Single-cell crop. Bone marrow aspirate smear. Pappenheim-stained
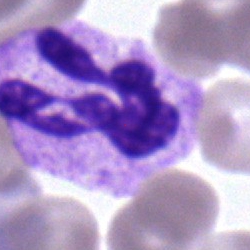Specimen: bone marrow smear.
Cell type: neutrophil (segmented).
Lineage: myeloid.